Bone marrow smear — 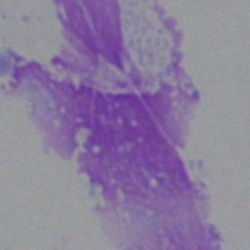

This is an artifact.